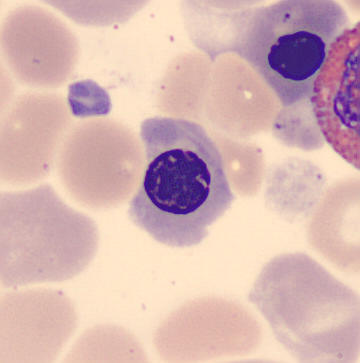 The cell is normoblast.